Bone marrow aspirate smear
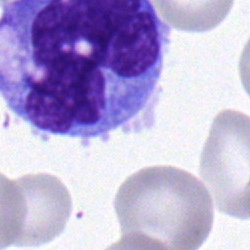The cell shown is a monocyte.